Bone marrow smear — 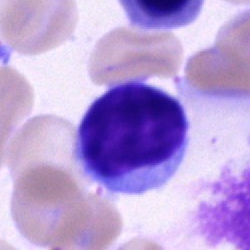Classification: lymphocyte.